Bone marrow smear:
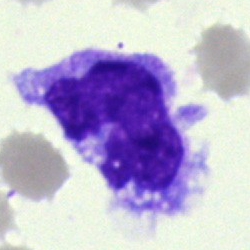
Cell = monocyte.